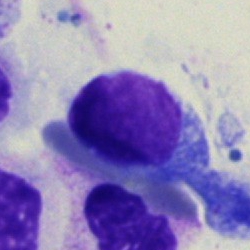
Single-cell crop from a bone marrow smear: lymphocyte.